Bone marrow aspirate smear · brightfield microscopy, 40× oil immersion:
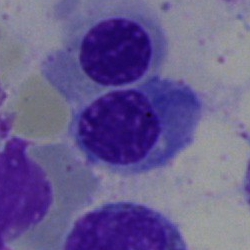
Q: Which cell type is shown here?
A: Nucleated red blood cell.